Brightfield microscopy, 40× oil immersion. Single-cell crop. Bone marrow aspirate smear:
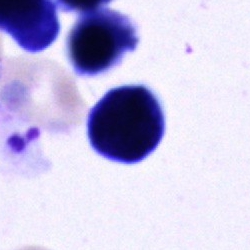An unidentifiable cell.